Bone marrow smear — 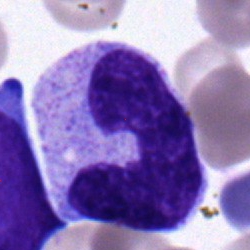 The classification is band-form neutrophil.